250×250; bone marrow smear.
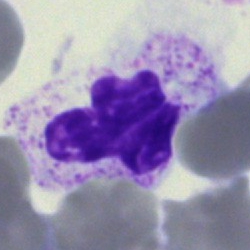
The cell shown is a segmented neutrophil.